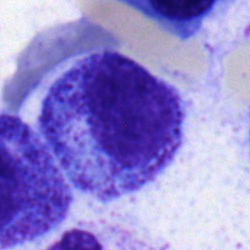Cell: progranulocyte.